Bone marrow aspirate smear:
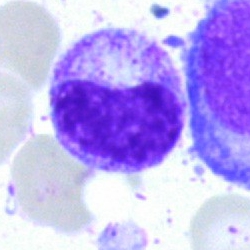
Specimen: bone marrow aspirate smear.
Cell: neutrophil (band).
Lineage: myeloid.